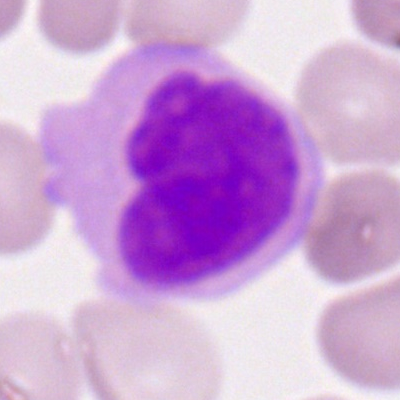Cell: monocyte.